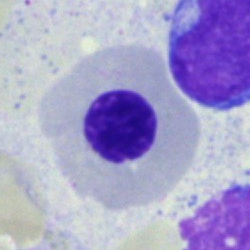Bone marrow smear showing a nucleated red cell.